Field centered on one cell; image size 250×250; bone marrow aspirate smear:
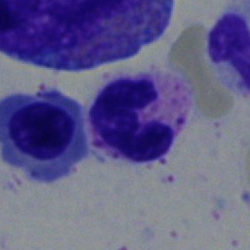 Q: Identify the cell.
A: It is a polymorphonuclear neutrophil.